Bone marrow aspirate smear: 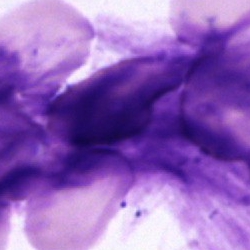

Cell at the center identified as an artefact.